Cell of interest centered in the field; bone marrow smear
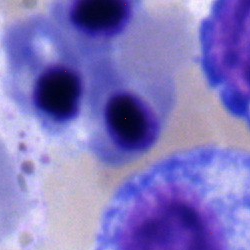
An erythroblast.